Bone marrow aspirate smear
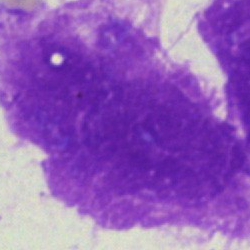Artefact.